Bone marrow smear.
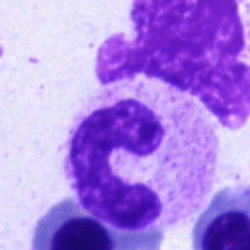
{"cell_type": "stab cell"}